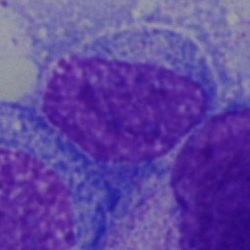
Morphology consistent with a blast.